Bone marrow smear — 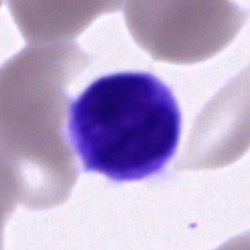
Specimen: bone marrow aspirate smear.
Classification: unidentifiable cell.